Bone marrow smear; brightfield microscopy, 40× oil immersion; field centered on one cell.
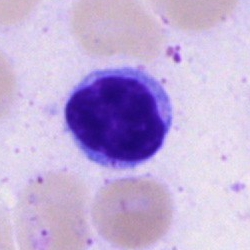 The cell shown is a lymphocyte.